Pappenheim-stained. Bone marrow aspirate smear:
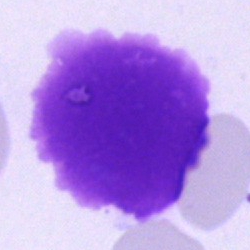Q: What is shown here?
A: Artifact.